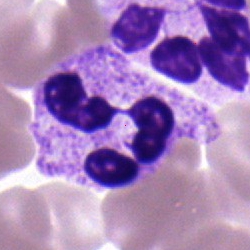
Morphology — polymorphonuclear neutrophil.